Bone marrow smear:
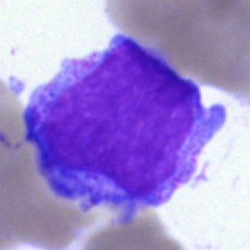Classification = blast cell.